Single-cell crop · peripheral blood smear · image size 360×363:
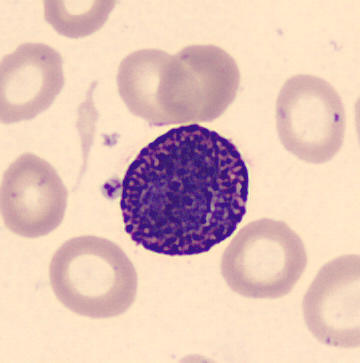 Morphology → basophil.